Bone marrow smear · brightfield, 40× oil-immersion objective · MGG-stained: 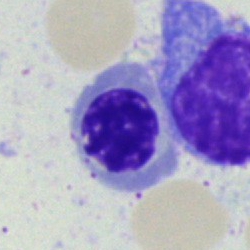
Q: What cell is this?
A: A nucleated red blood cell.